250×250 · bone marrow smear:
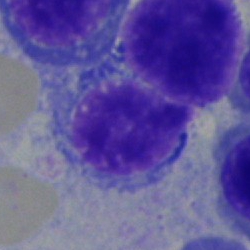 Morphology consistent with a lymphocyte.